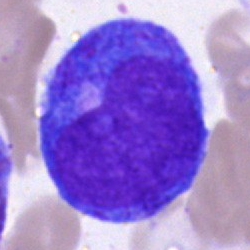
Morphology consistent with a promyelocyte.